Bone marrow aspirate smear
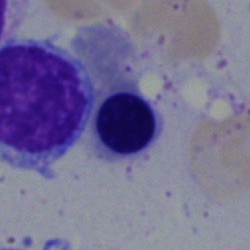 A normoblast.